250 by 250 pixels. 40× objective, oil immersion. Bone marrow aspirate smear.
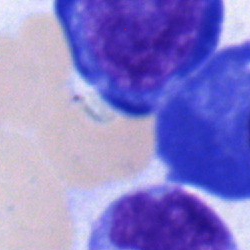 Morphology consistent with a proerythroblast.